Single-cell crop · 40× oil immersion · bone marrow aspirate smear — 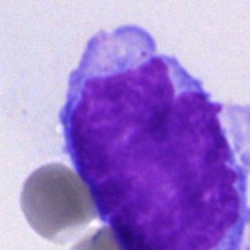
The classification is blast.